Bone marrow aspirate smear:
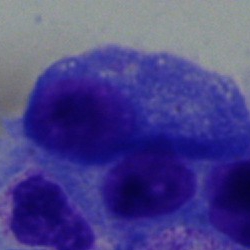Showing a plasmacyte.